Bone marrow smear — 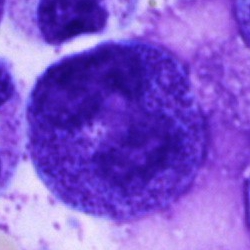
A promyelocyte.